May-Grünwald-Giemsa/Pappenheim stain · bone marrow aspirate smear — 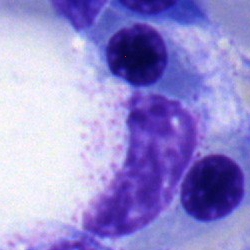 An erythroblast.